Image size 250×250; May-Grünwald-Giemsa/Pappenheim stain; bone marrow smear: 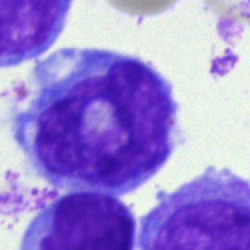

This is a monocyte.